Single-cell crop. 250×250. Bone marrow aspirate smear
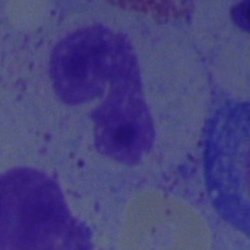

Cell type = band neutrophil.